Peripheral blood film: 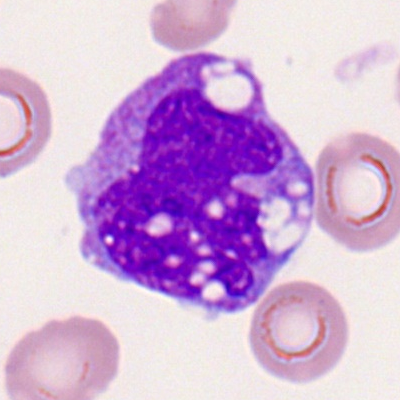 Monocyte.